Peripheral blood film
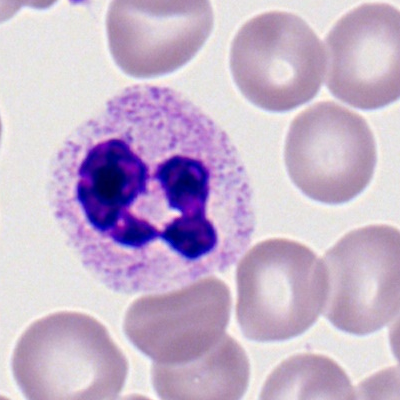The cell type is polymorphonuclear neutrophil.